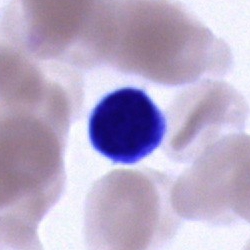

This is an unidentifiable cell.